Bone marrow smear · May-Grünwald-Giemsa/Pappenheim stain:
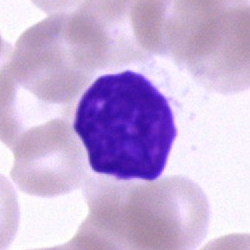Artefact.